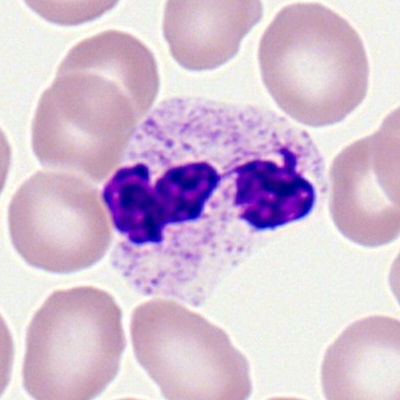
A segmented neutrophil on a peripheral blood smear.